Bone marrow aspirate smear; 250 by 250 pixels: 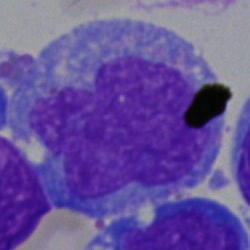
Monocyte.